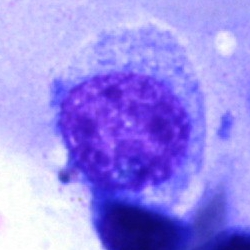

Q: Identify the cell.
A: Unidentifiable cell.